Bone marrow aspirate smear — 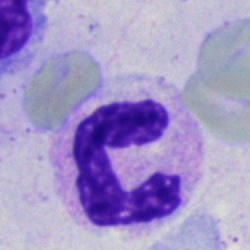
Cell type: segmented neutrophil.